Bone marrow aspirate smear:
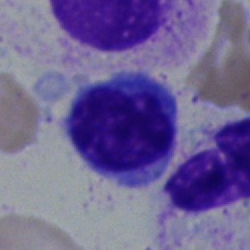 A lymphocyte.